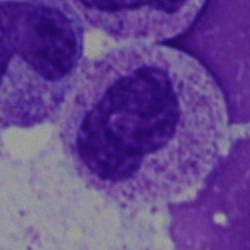Morphology — metamyelocyte.